Peripheral blood film
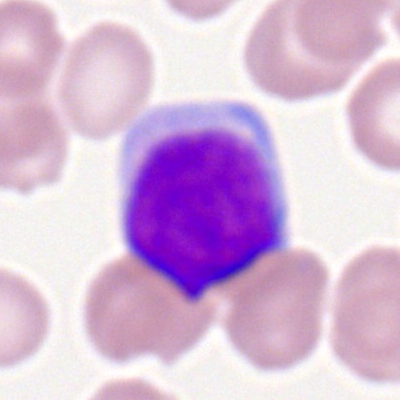Cell at the center identified as a myeloblast.